Bone marrow smear.
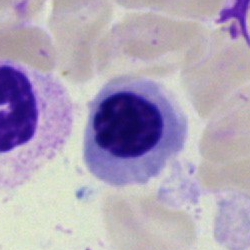
Q: What type of cell is this?
A: It is a nucleated red cell.